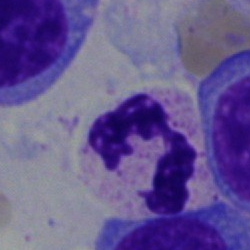

{"cell_type": "polymorphonuclear neutrophil"}